Bone marrow smear:
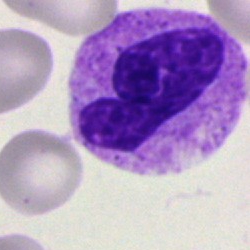Classification = polymorphonuclear neutrophil.